Cropped around one cell · MGG-stained · bone marrow smear
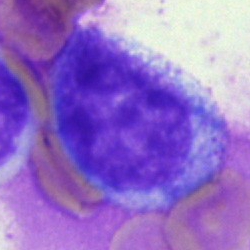

The cell shown is a progranulocyte.